Bone marrow aspirate smear: 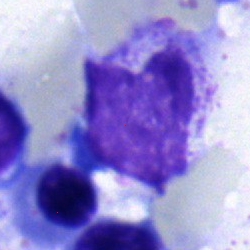 Q: Which cell type is shown here?
A: This is a myelocyte.